Bone marrow smear. 40× oil immersion.
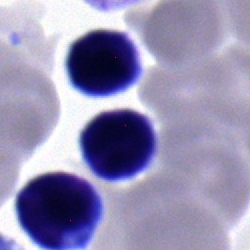 Classification — lymphocyte.